Bone marrow smear: 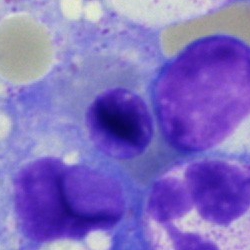 Morphological class: nucleated red blood cell.